40× oil immersion; bone marrow smear.
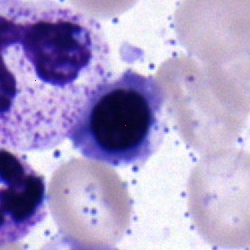

Specimen: bone marrow aspirate smear.
Morphological class: nucleated red blood cell.